Bone marrow smear — 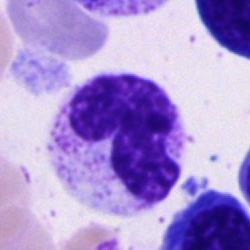Impression — band-form neutrophil.